Bone marrow smear: 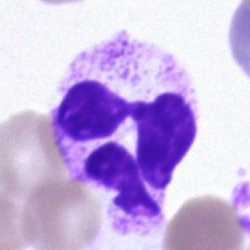 Cell at the center identified as a neutrophil (segmented).